MGG-stained. Bone marrow smear. Brightfield, 40× oil-immersion objective: 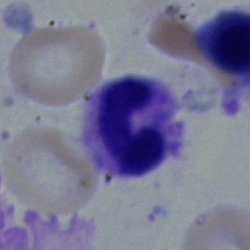

The cell shown is a neutrophil (segmented).